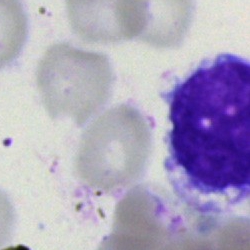

Morphological class — artefact.